250 by 250 pixels. Bone marrow smear: 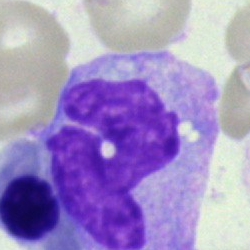Specimen: bone marrow aspirate smear.
Cell type: monocyte.